Peripheral blood film: 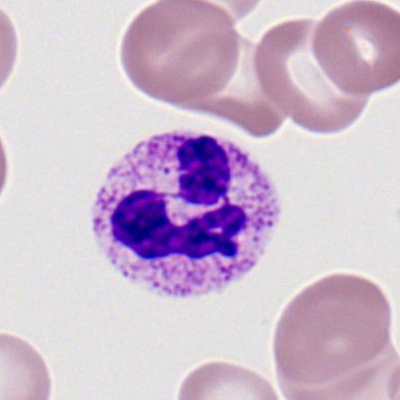

This is a segmented neutrophil.